Peripheral blood film; image size 400×400:
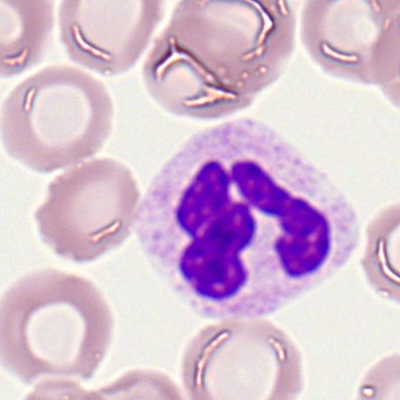Cell — segmented neutrophil.